Bone marrow aspirate smear — 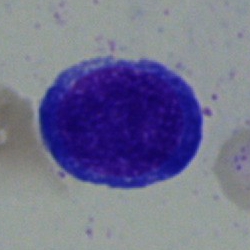
Q: What is shown here?
A: It is an erythroblast.